Bone marrow aspirate smear:
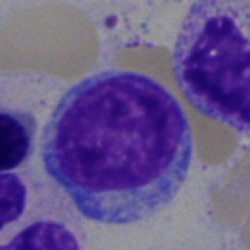
Morphology — lymphocyte.